Bone marrow smear · May-Grünwald-Giemsa stain:
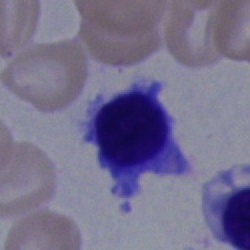Impression → erythroblast.